Bone marrow smear: 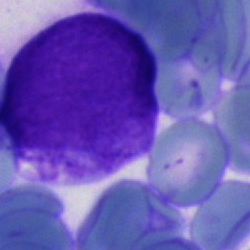 {"cell_type": "blast"}